Bone marrow aspirate smear
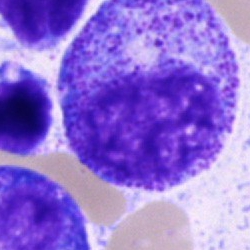

Cell = progranulocyte.